Bone marrow smear; field centered on one cell: 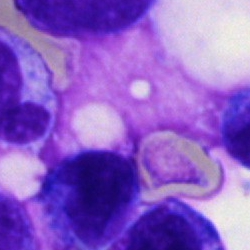 {"cell_type": "artifact"}